Bone marrow aspirate smear: 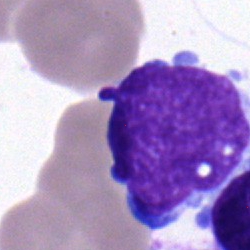
{"cell_type": "blast cell"}